Bone marrow smear — 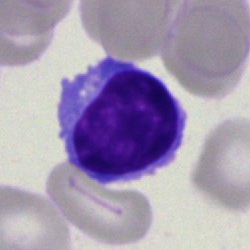Impression — lymphocyte.